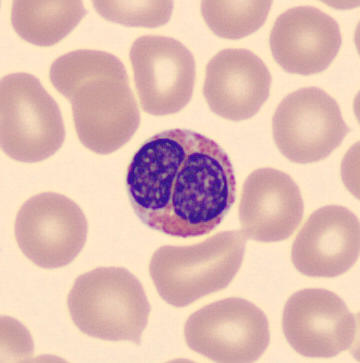
Q: Identify the cell.
A: Eosinophil.